Bone marrow aspirate smear — 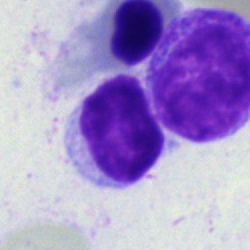Morphological class — lymphocyte.